Single-cell crop · M8 digital microscope (Precipoint), 100× oil immersion · peripheral blood smear:
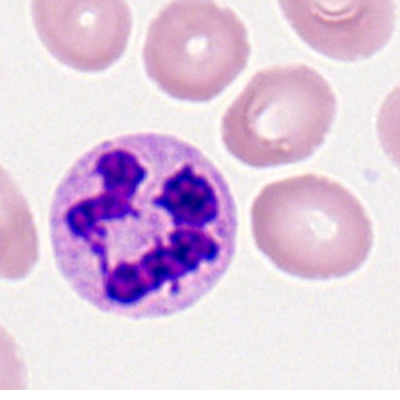 Morphological class = neutrophil (segmented).